Cropped around one cell; peripheral blood film; 100× objective, oil immersion:
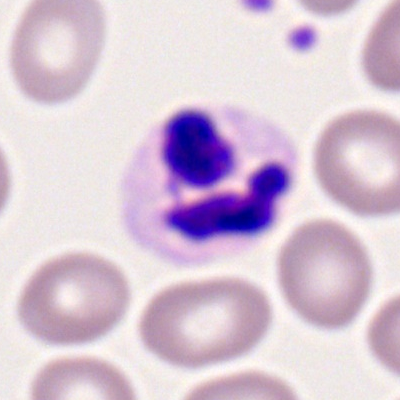 {"cell_type": "polymorphonuclear neutrophil"}